Peripheral blood film:
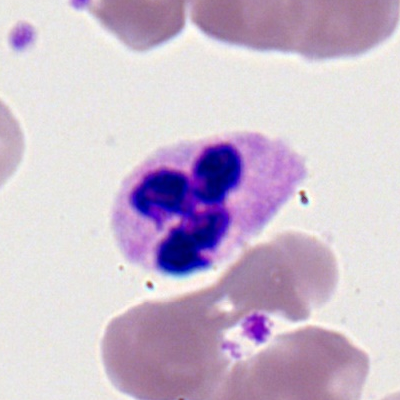

Cell = segmented neutrophil.